Bone marrow aspirate smear
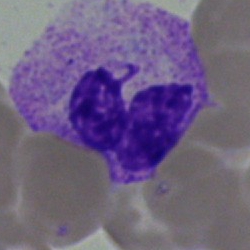
Segmented neutrophil.